Bone marrow smear.
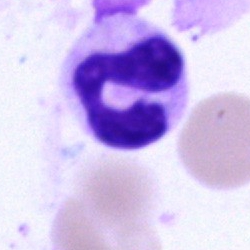 Morphology → neutrophil (segmented).